Cropped around one cell. Bone marrow aspirate smear: 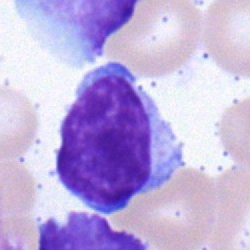

Morphological class = lymphocyte.